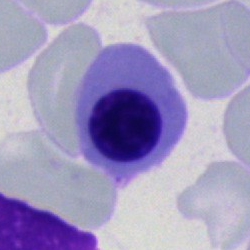

Bone marrow aspirate smear, cell at the center — erythroblast.